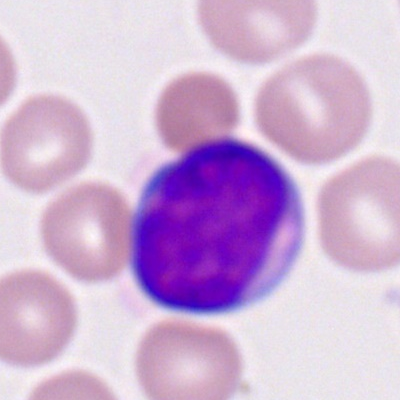
Specimen: peripheral blood film.
Cell type: myeloblast.